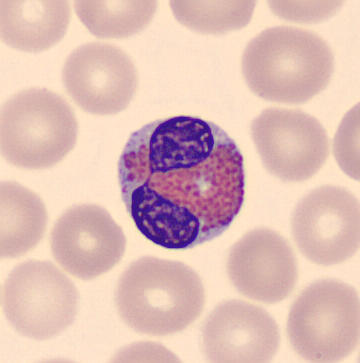

Preparation: Peripheral blood smear · single-cell crop.
Morphology consistent with an eosinophil.